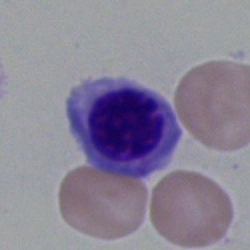

Morphological class = nucleated red cell.